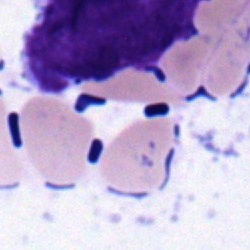 A blast cell on a bone marrow smear.